May-Grünwald-Giemsa/Pappenheim stain. Bone marrow smear. 250×250:
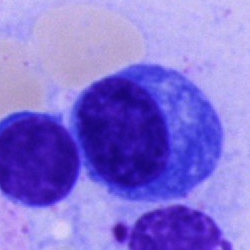The cell type is plasmacyte.